Bone marrow aspirate smear · single-cell crop:
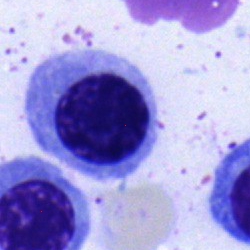 Nucleated red cell.